Bone marrow smear: 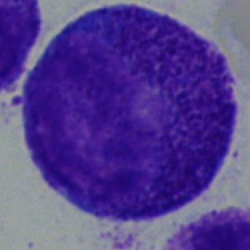Specimen: bone marrow smear.
Classification: progranulocyte.